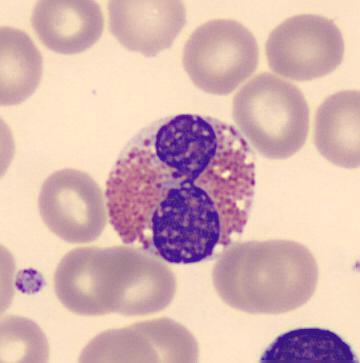Q: What is this?
A: An eosinophilic granulocyte. Peripheral blood smear · automated cell imaging (CellaVision DM96).